Bone marrow aspirate smear · cropped around one cell · brightfield microscopy, 40× oil immersion
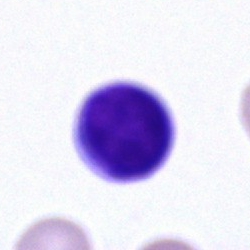

Q: What is the morphological classification of this cell?
A: This is a segmented neutrophil.